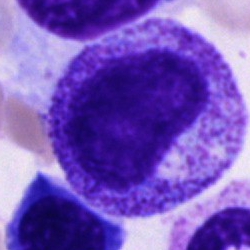

Cell type: promyelocyte.